MGG-stained. Bone marrow aspirate smear.
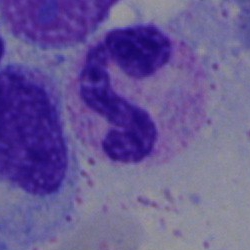

Cell type: segmented neutrophil.